Peripheral blood film.
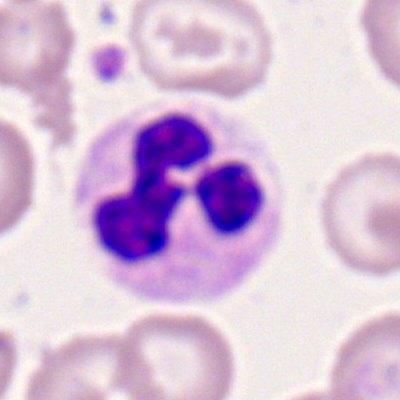Morphological class: segmented neutrophil.